Bone marrow aspirate smear
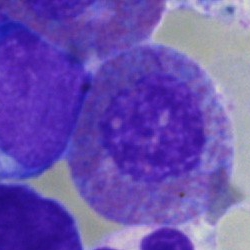 Morphology consistent with an eosinophilic granulocyte.